Bone marrow aspirate smear.
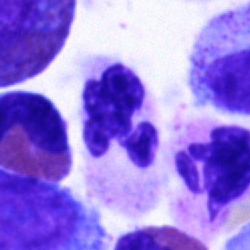
Neutrophil (segmented).